Single-cell crop · 100× oil immersion · peripheral blood film
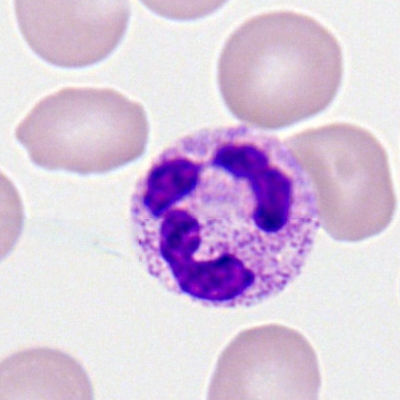Morphology consistent with a segmented neutrophil.